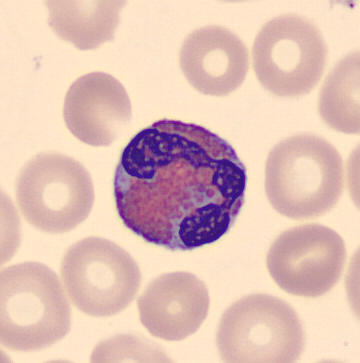Acquisition: Peripheral blood film. 360×363. Cropped around one cell. Impression — eosinophil.